Bone marrow aspirate smear — 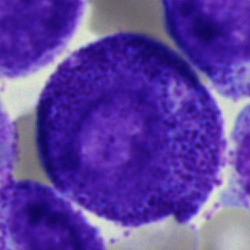

Cell — promyelocyte.